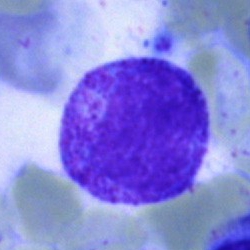
Impression → myelocyte.